Bone marrow aspirate smear. 250×250 px:
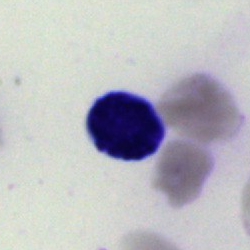
Q: What is shown here?
A: An artefact.